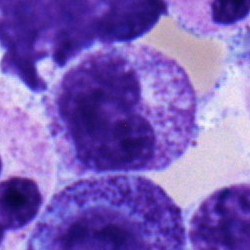Impression → metamyelocyte.